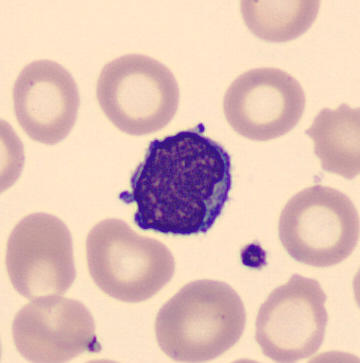 Image: Single-cell crop · peripheral blood film. Showing a lymphocyte.